Bone marrow aspirate smear:
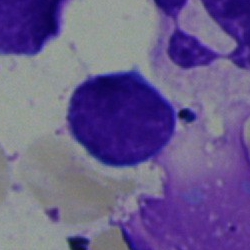
The cell type is lymphocyte.